Bone marrow smear
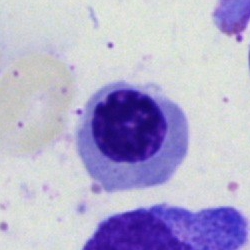 Specimen: bone marrow aspirate smear.
Classification: nucleated red blood cell.
Lineage: erythroid.